Bone marrow aspirate smear
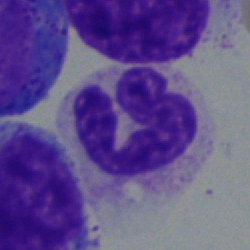 Morphology consistent with a neutrophil (segmented).